Bone marrow smear
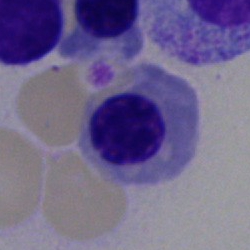 Cell = nucleated red blood cell.